Bone marrow smear. Image size 250×250:
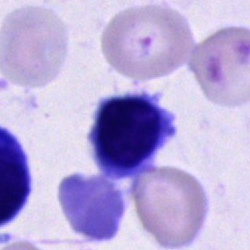 Q: What cell is this?
A: Unidentifiable cell.